Peripheral blood smear; MGG stain:
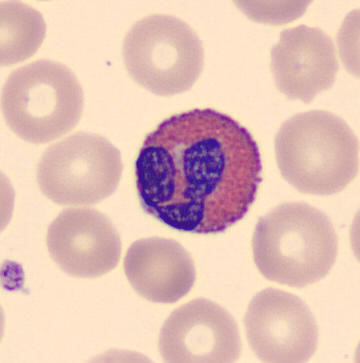

Morphology — eosinophilic granulocyte.